Bone marrow smear; brightfield, 40× oil-immersion objective.
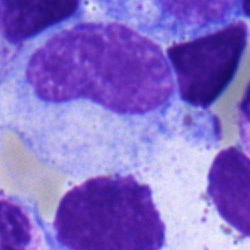 The cell type is metamyelocyte.